Field centered on one cell · bone marrow aspirate smear:
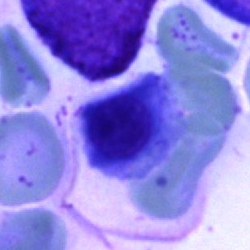
Q: What is shown here?
A: This is a nucleated red blood cell.